Pappenheim-stained · bone marrow aspirate smear · single-cell crop.
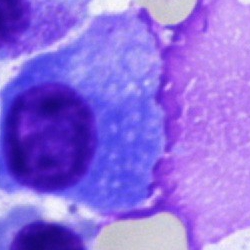
Showing a plasma cell.